Bone marrow aspirate smear — 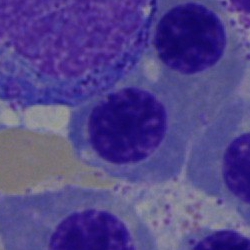
{"cell_type": "erythroblast"}